Bone marrow aspirate smear. Field centered on one cell — 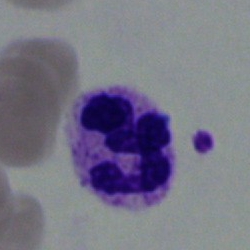 Morphology consistent with a polymorphonuclear neutrophil.